Bone marrow aspirate smear: 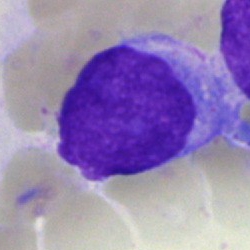
{"cell_type": "blast"}